Bone marrow aspirate smear.
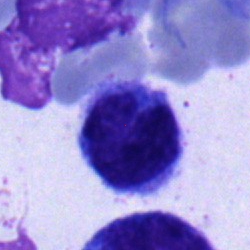

Cell at the center identified as a monocyte.